Single-cell crop; bone marrow aspirate smear.
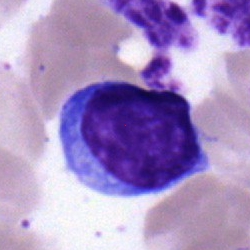

Q: Which cell type is shown here?
A: Lymphocyte.